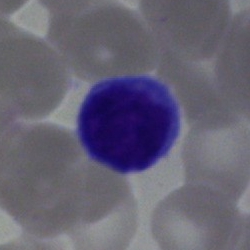 Specimen: bone marrow smear.
Cell: lymphocyte.
Lineage: lymphoid.